Bone marrow aspirate smear.
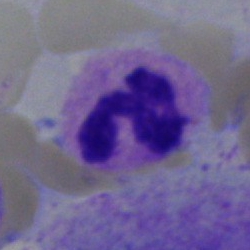

This is a neutrophil (segmented).